Bone marrow smear · single-cell crop:
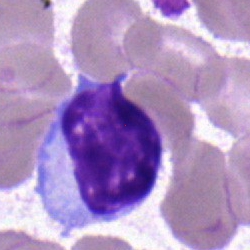Q: What type of cell is this?
A: It is a lymphocyte.